Bone marrow smear: 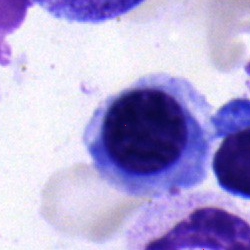 Cell: normoblast.